Bone marrow smear · brightfield, 40× oil-immersion objective
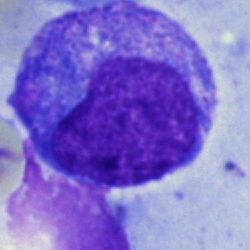Cell = progranulocyte.